Bone marrow smear
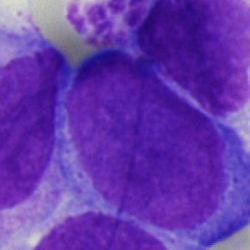 This is a blast cell.